Bone marrow aspirate smear
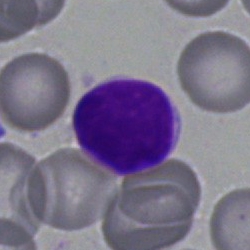 Cell — lymphocyte.